Bone marrow smear; 250 by 250 pixels; cropped around one cell.
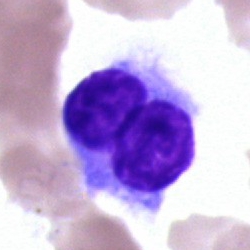 Specimen: bone marrow aspirate smear.
Cell type: hairy cell.